Brightfield, 40× oil-immersion objective; bone marrow smear; image size 250×250: 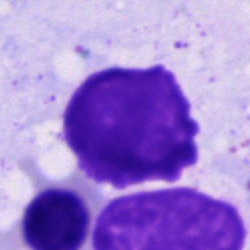

The cell shown is an artefact.